Bone marrow smear
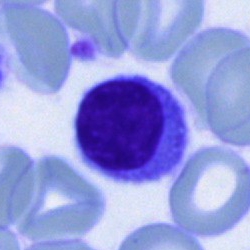

Morphological class: lymphocyte.